Brightfield microscopy, 40× oil immersion · bone marrow aspirate smear — 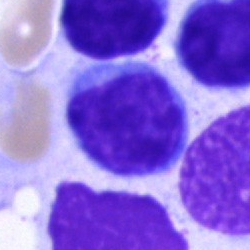 Morphological class: lymphocyte.